Bone marrow smear:
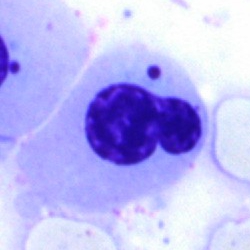

This is a normoblast.